Bone marrow aspirate smear: 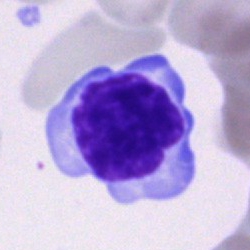Cell type = unidentifiable cell.